400 by 400 pixels; peripheral blood smear
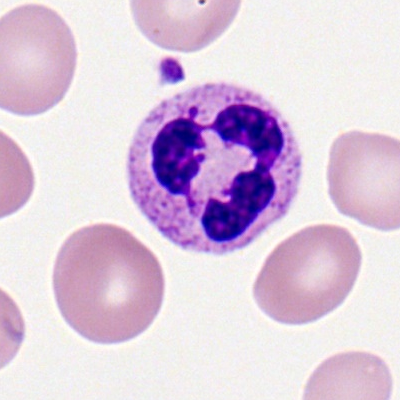Showing a polymorphonuclear neutrophil.